Bone marrow aspirate smear
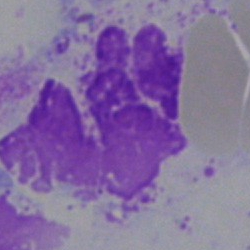
Q: What is shown here?
A: This is an artefact.